Bone marrow smear. Brightfield microscopy, 40× oil immersion
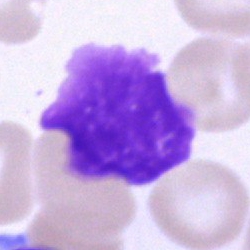 Cell type = artefact.